Bone marrow smear: 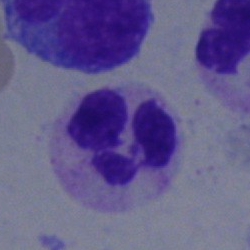This is a polymorphonuclear neutrophil.